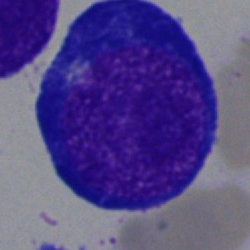Nucleated red cell.